Bone marrow aspirate smear; 40× oil immersion; single-cell crop:
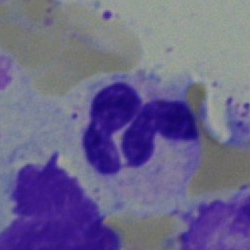
Morphological class — polymorphonuclear neutrophil.